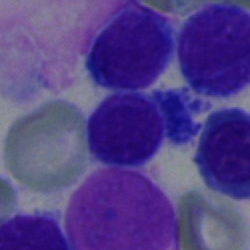Cell at the center identified as a lymphocyte.